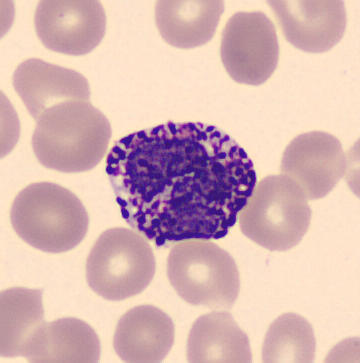 Impression — basophilic granulocyte. Acquisition: Peripheral blood film · single-cell crop · 360 by 363 pixels.